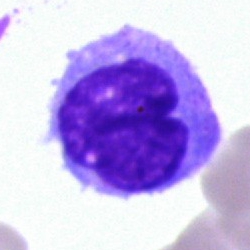
Classification = monocyte.